Bone marrow smear.
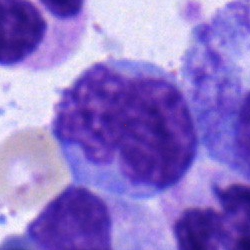
Showing a monocyte.